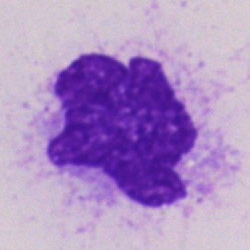 Cell = artifact.